40× objective, oil immersion · bone marrow aspirate smear: 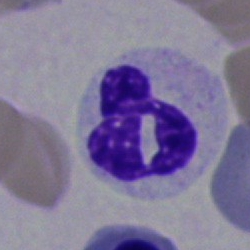 Cell at the center identified as a segmented neutrophil.